Bone marrow aspirate smear — 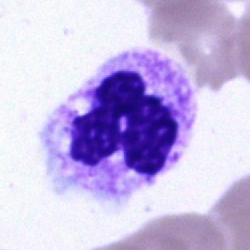 A segmented neutrophil.